250×250 · 40× oil immersion · bone marrow aspirate smear
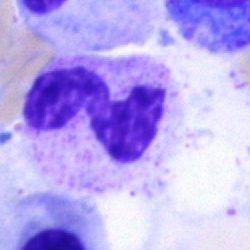Q: What is shown here?
A: A polymorphonuclear neutrophil.